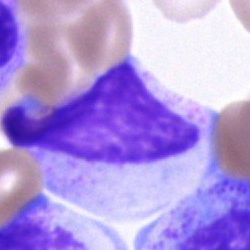

Bone marrow smear showing an unidentifiable cell.